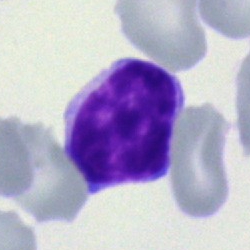The cell shown is a lymphocyte.